Peripheral blood film.
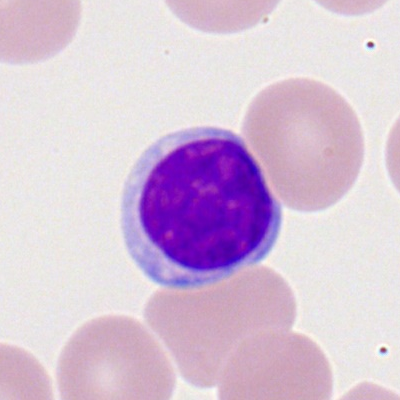
This is a typical lymphocyte.